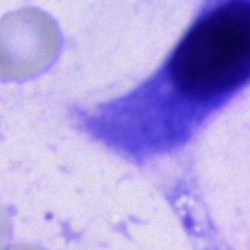Morphology consistent with an other cell.